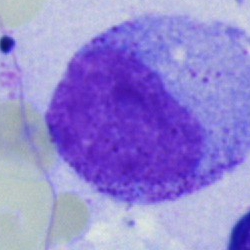Impression → promyelocyte.